Bone marrow smear · cropped around one cell · Pappenheim-stained:
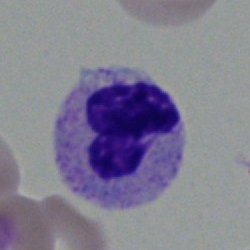

Morphological class: neutrophil (segmented).